Bone marrow smear — 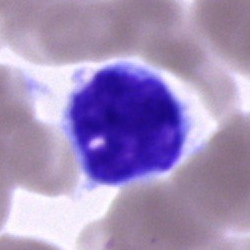
An unidentifiable cell.